Single-cell crop · bone marrow aspirate smear:
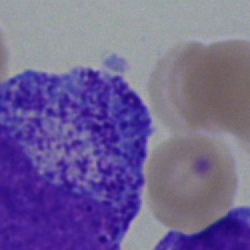 Q: What is shown here?
A: It is a promyelocyte.